Image size 250×250; bone marrow smear
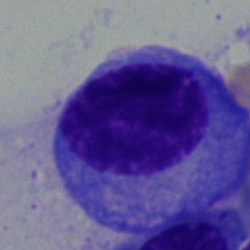 Impression — plasma cell.